Bone marrow smear:
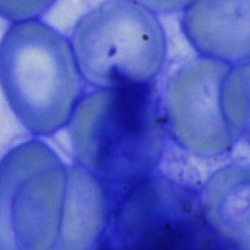 An unidentifiable cell.